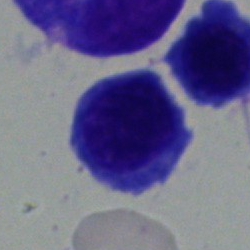Q: What type of cell is this?
A: This is a normoblast.